Bone marrow aspirate smear.
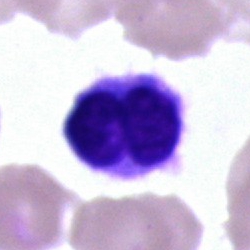
Morphology — artefact.